Bone marrow smear: 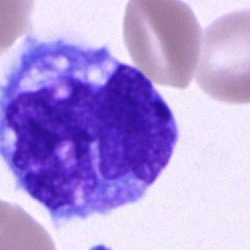

Morphology → monocyte.